Bone marrow aspirate smear
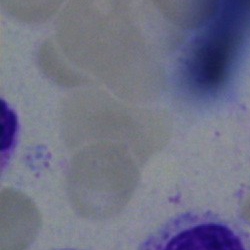Q: What is shown here?
A: An artifact.